MGG-stained. Bone marrow smear — 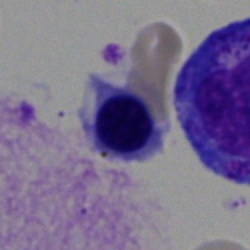
Showing a nucleated red blood cell.